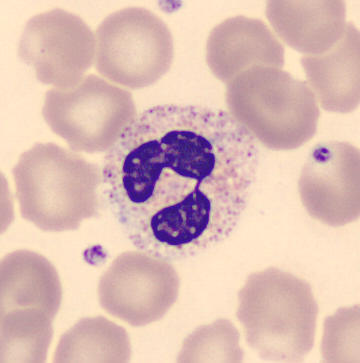Peripheral blood film, cell at the center — segmented neutrophil.